Bone marrow smear: 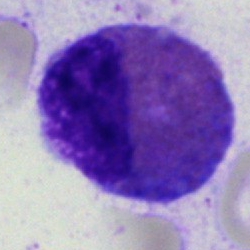
An eosinophilic granulocyte.